Bone marrow aspirate smear.
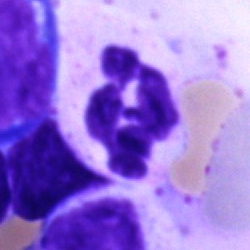

Q: Which cell type is shown here?
A: Neutrophil (segmented).